Bone marrow smear — 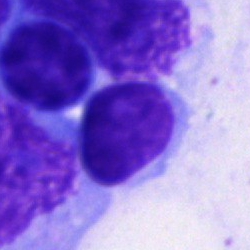 Impression — lymphocyte.